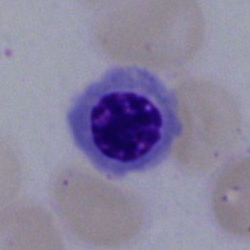An erythroblast on a bone marrow smear.